Peripheral blood film: 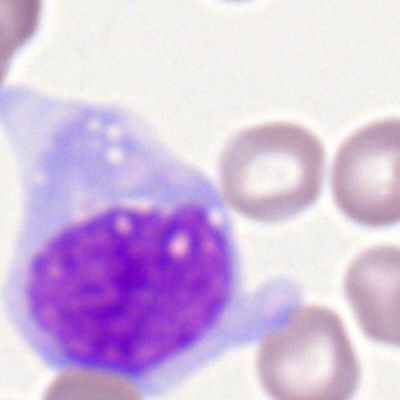The morphological class is monocyte.